Bone marrow aspirate smear
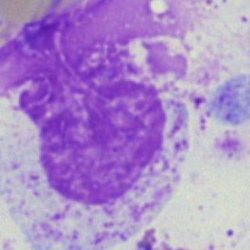
Specimen: bone marrow aspirate smear.
Cell type: artefact.